Brightfield microscopy, 40× oil immersion. Bone marrow aspirate smear:
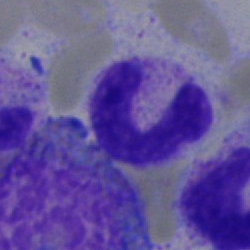
Morphology — segmented neutrophil.